Bone marrow aspirate smear · brightfield microscopy, 40× oil immersion.
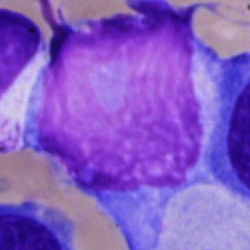
Morphology consistent with a blast.